Peripheral blood film; field centered on one cell; 400×400: 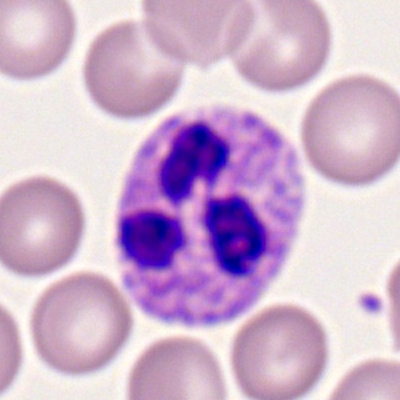
A polymorphonuclear neutrophil.